Bone marrow aspirate smear:
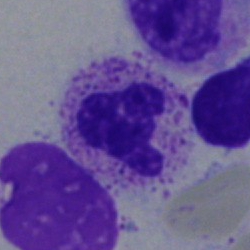

Specimen: bone marrow smear.
Classification: neutrophil (segmented).